Bone marrow aspirate smear: 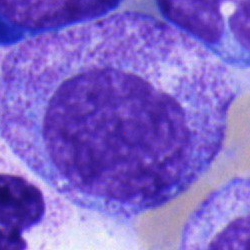
Classification — myelocyte.